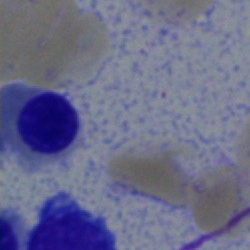

Q: Which cell type is shown here?
A: An erythroblast.